Bone marrow aspirate smear.
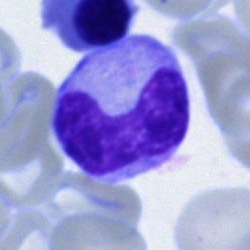

Q: What is shown here?
A: This is a band-form neutrophil.